Image size 250×250 · bone marrow smear · 40× objective, oil immersion — 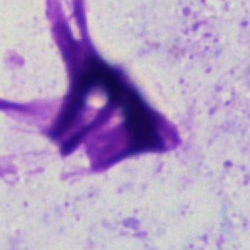
Morphology consistent with an artifact.